Bone marrow smear:
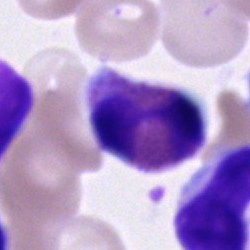 Morphological class — eosinophilic granulocyte.